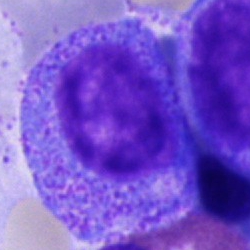

The classification is progranulocyte.